Bone marrow aspirate smear; brightfield, 40× oil-immersion objective
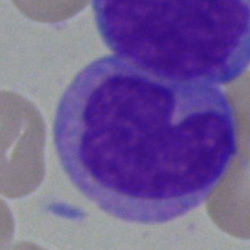A monocyte.